Brightfield microscopy, 40× oil immersion; bone marrow aspirate smear
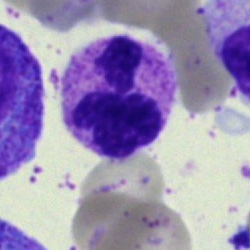 Morphology consistent with a polymorphonuclear neutrophil.